Bone marrow smear; image size 250×250; MGG-stained.
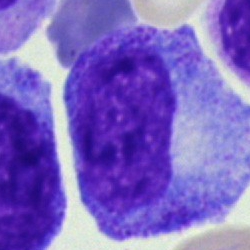

Classification — promyelocyte.